Bone marrow smear: 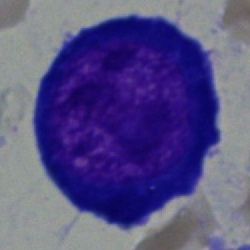This is a proerythroblast.